Bone marrow smear. MGG-stained: 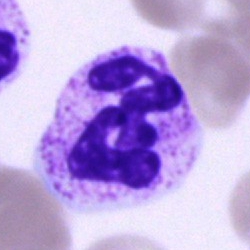 Cell — polymorphonuclear neutrophil.